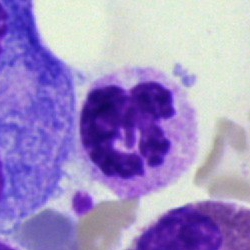Cell at the center identified as a neutrophil (segmented).